Field centered on one cell; image size 250×250; bone marrow aspirate smear
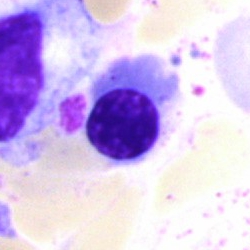Q: What is shown here?
A: It is a nucleated red blood cell.